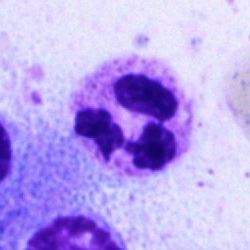 The cell type is segmented neutrophil.